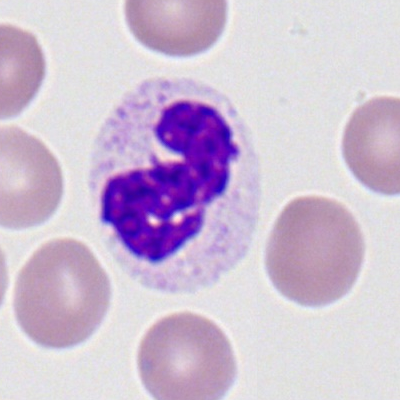
Q: Identify the cell.
A: This is a neutrophil (segmented).